Single-cell crop. Bone marrow smear. Brightfield, 40× oil-immersion objective:
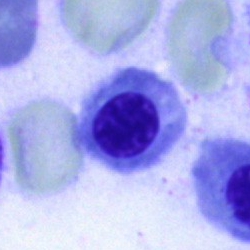 Cell type: nucleated red cell.